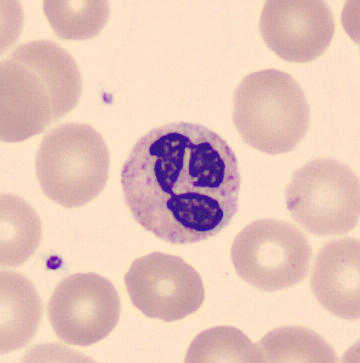

Segmented neutrophil.
Image: 360 by 363 pixels · MGG-stained · peripheral blood smear.